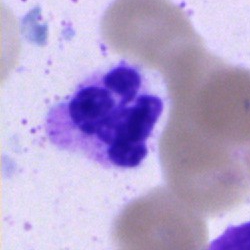
Impression — neutrophil (segmented).